Image size 250×250. 40× objective, oil immersion. Bone marrow smear.
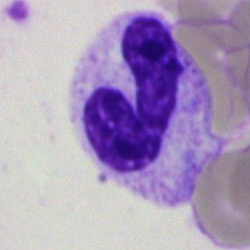 Q: Identify the cell.
A: A neutrophil (band).